Bone marrow aspirate smear · 40× objective, oil immersion — 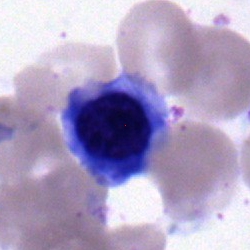

This is a nucleated red cell.